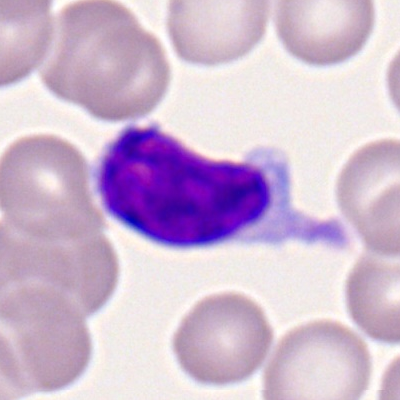 Impression → typical lymphocyte.